May-Grünwald-Giemsa/Pappenheim stain. Bone marrow smear. 250×250 px:
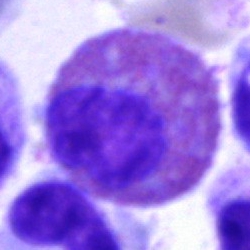 Cell = eosinophilic granulocyte.